250×250; bone marrow smear:
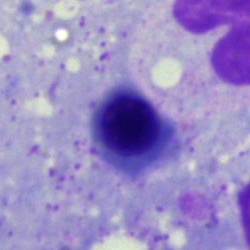

Morphology → erythroblast.